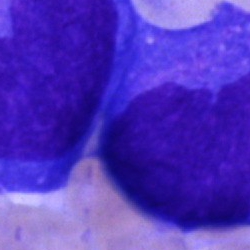

Impression — blast cell.